Image size 250×250; bone marrow aspirate smear.
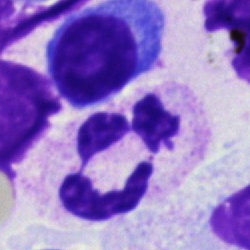 Morphology consistent with a polymorphonuclear neutrophil.